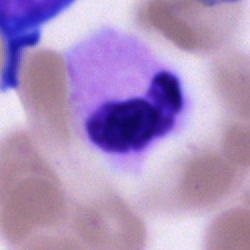Morphological class = segmented neutrophil.